250 by 250 pixels. Bone marrow aspirate smear.
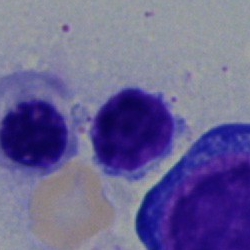
Cell type = lymphocyte.